Bone marrow aspirate smear
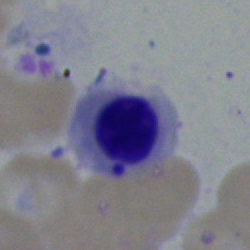The cell type is nucleated red cell.